Bone marrow aspirate smear · single-cell crop.
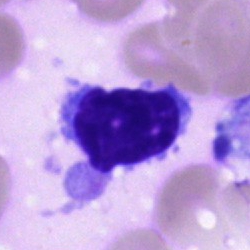Q: Which cell type is shown here?
A: This is a lymphocyte.